250×250 px. Single-cell crop. Bone marrow aspirate smear:
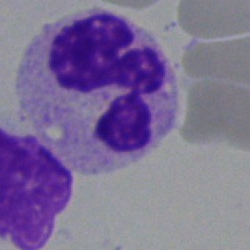The cell shown is a segmented neutrophil.